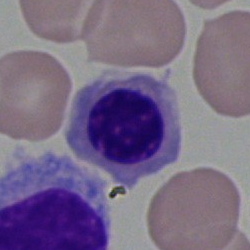 Morphological class: nucleated red cell.